Pappenheim-stained. Bone marrow aspirate smear: 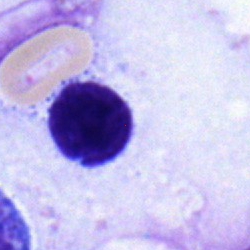 Classification = lymphocyte.